Bone marrow smear — 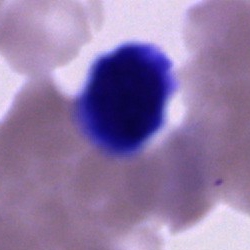An unidentifiable cell.